May-Grünwald-Giemsa stain · bone marrow smear · 250 by 250 pixels: 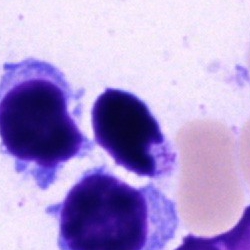Q: What cell is this?
A: A lymphocyte.